May-Grünwald-Giemsa/Pappenheim stain · bone marrow aspirate smear · single-cell crop: 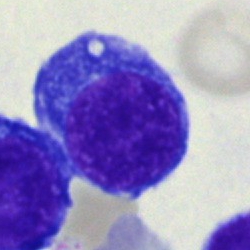 The cell shown is an erythroblast.